250×250. Bone marrow aspirate smear.
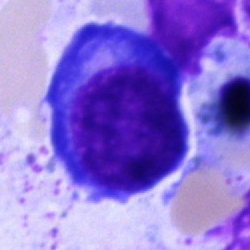An erythroblast.